Peripheral blood film — 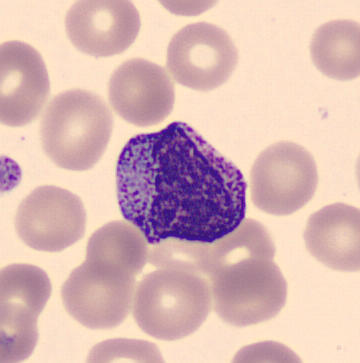 Cell type — myelocyte.